Pappenheim-stained; bone marrow aspirate smear; 250 by 250 pixels: 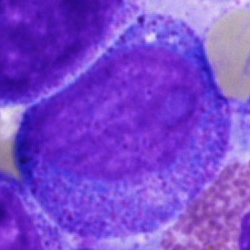

Classification = promyelocyte.